Bone marrow aspirate smear:
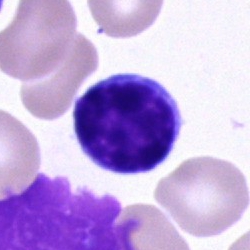

Cell at the center identified as a lymphocyte.